Bone marrow aspirate smear · May-Grünwald-Giemsa stain.
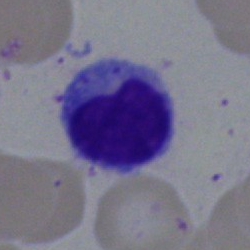

Morphology consistent with a lymphocyte.